Bone marrow aspirate smear; brightfield, 40× oil-immersion objective: 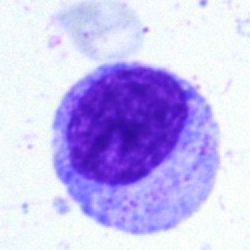
Morphology consistent with a progranulocyte.